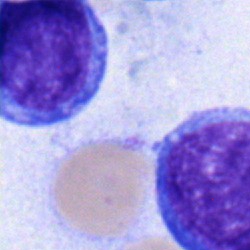
{"cell_type": "blast cell"}